Single-cell crop · May-Grünwald-Giemsa stain · bone marrow aspirate smear:
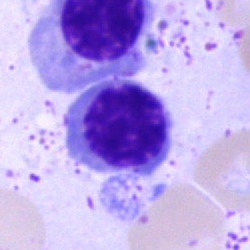
Specimen: bone marrow smear.
Cell type: nucleated red cell.
Lineage: erythroid.